250×250; bone marrow smear
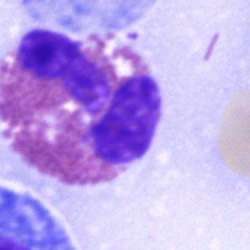 Specimen: bone marrow smear.
Cell: eosinophil.
Lineage: myeloid.